Bone marrow smear
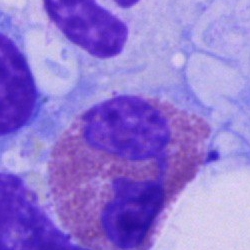 Impression — eosinophilic granulocyte.